Bone marrow smear. 250×250. Brightfield, 40× oil-immersion objective: 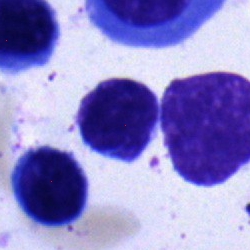Q: What type of cell is this?
A: A lymphocyte.